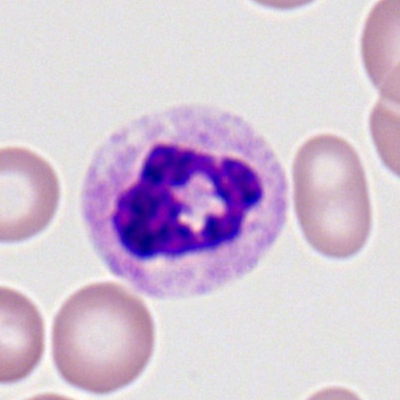 Peripheral blood film, cell at the center — neutrophil (segmented).